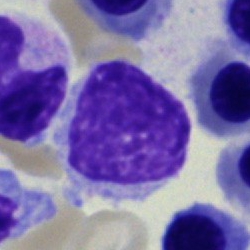
The cell shown is a lymphocyte.